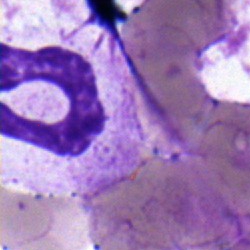

Q: What cell is this?
A: Neutrophil (band).